Peripheral blood smear:
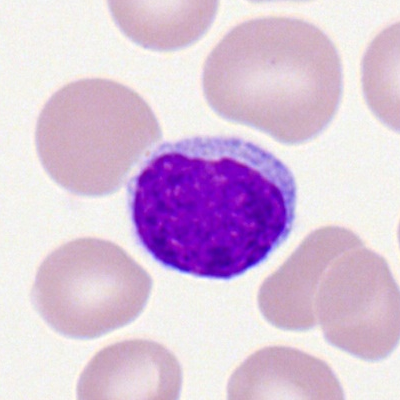

Impression → lymphocyte.